MGG-stained. Bone marrow smear:
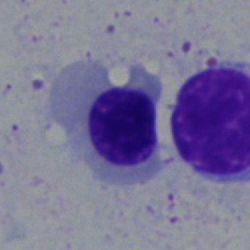
The cell shown is a normoblast.